Bone marrow aspirate smear. May-Grünwald-Giemsa/Pappenheim stain.
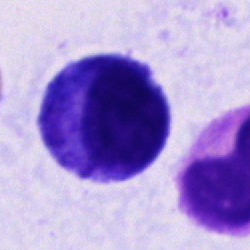

Morphological class = unidentifiable cell.